40× objective, oil immersion; bone marrow aspirate smear:
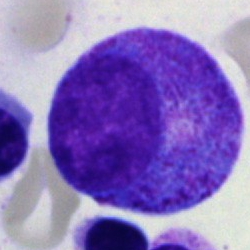 Q: Which cell type is shown here?
A: A promyelocyte.